Bone marrow smear:
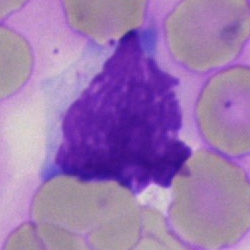Cell at the center identified as a lymphocyte.